Bone marrow smear
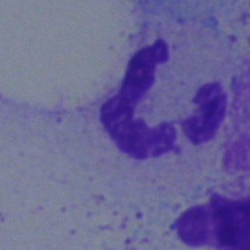

Showing a polymorphonuclear neutrophil.